Bone marrow aspirate smear
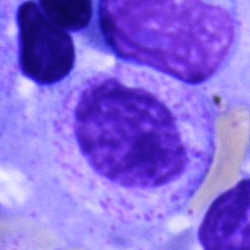Cell at the center identified as a myelocyte.